Pappenheim-stained. Bone marrow aspirate smear. Cropped around one cell:
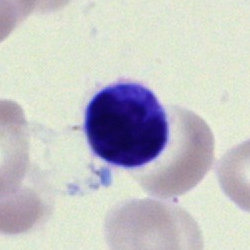
Q: What cell is this?
A: Lymphocyte.